40× oil immersion; cell of interest centered in the field; bone marrow aspirate smear
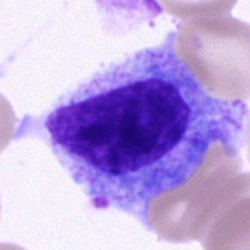

{"cell_type": "unidentifiable cell"}